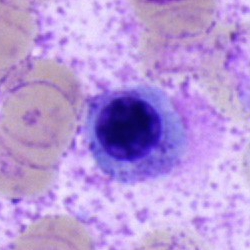 Cell at the center identified as an erythroblast.